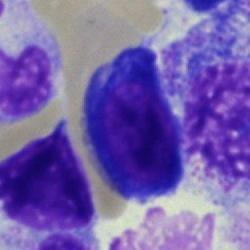

Morphology consistent with an eosinophil.